Bone marrow aspirate smear; MGG-stained
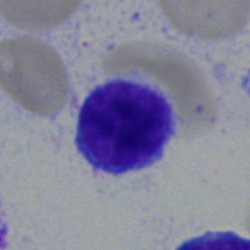
This is a lymphocyte.